250×250; brightfield microscopy, 40× oil immersion; bone marrow smear
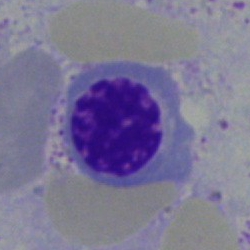
Impression — nucleated red cell.